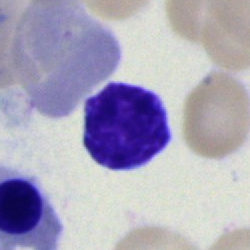The classification is lymphocyte.